May-Grünwald-Giemsa/Pappenheim stain; bone marrow smear; 250×250 px
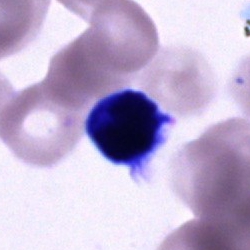 The cell is unidentifiable cell.